Romanowsky-type stain · peripheral blood smear:
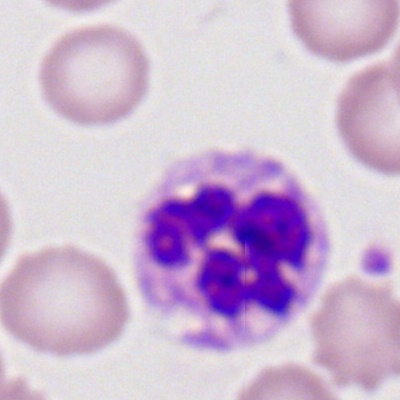Cell — neutrophil (segmented).